40× objective, oil immersion. Bone marrow aspirate smear.
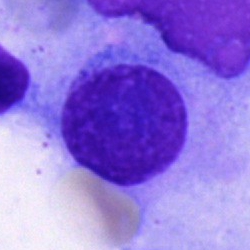Specimen: bone marrow smear.
Morphological class: plasmacyte.
Lineage: lymphoid.